Bone marrow smear — 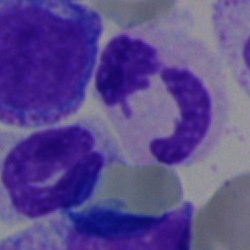Cell type = segmented neutrophil.